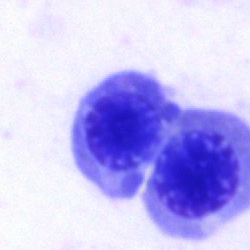Showing a nucleated red cell.